Bone marrow aspirate smear; brightfield, 40× oil-immersion objective; cell of interest centered in the field.
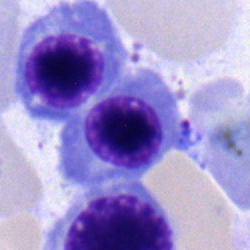
Lymphocyte.